Bone marrow aspirate smear: 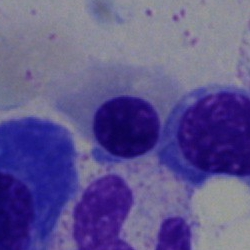
Q: What is shown here?
A: This is an erythroblast.